Bone marrow smear: 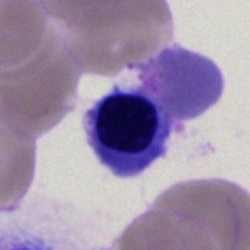Normoblast.